Bone marrow smear: 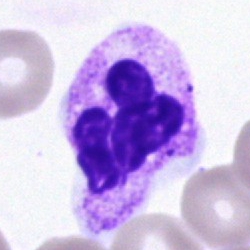

A segmented neutrophil.